250×250 px; bone marrow aspirate smear
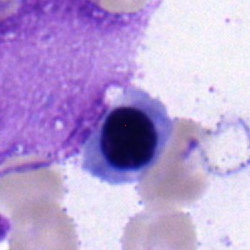The morphological class is normoblast.